Bone marrow aspirate smear
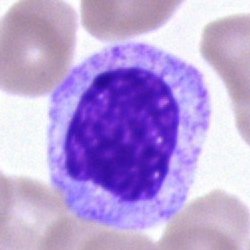The cell is myelocyte.